Peripheral blood smear — 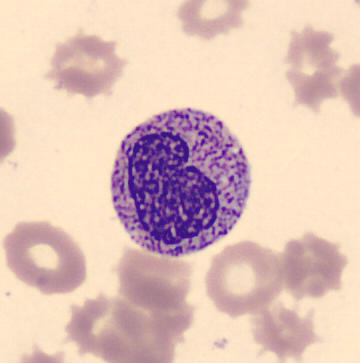

Q: What type of cell is this?
A: A metamyelocyte.